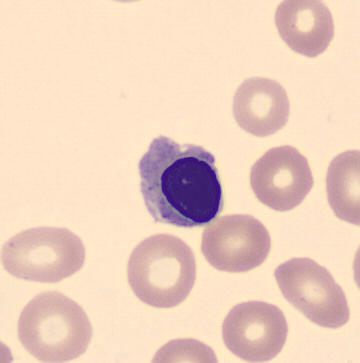
The cell shown is a normoblast.